Bone marrow aspirate smear: 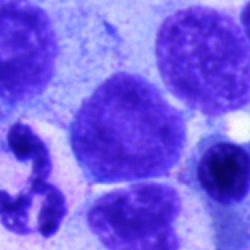 Morphology consistent with a lymphocyte.